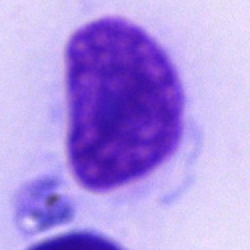Q: What is shown here?
A: This is an artefact.